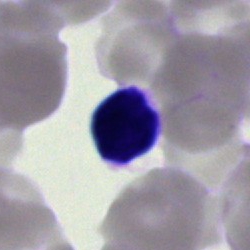Morphology consistent with a lymphocyte.